Bone marrow aspirate smear — 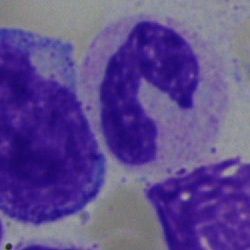
Q: What cell is this?
A: Stab cell.